Peripheral blood film.
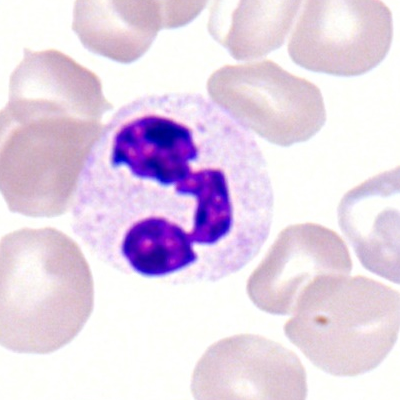
Cell at the center identified as a neutrophil (segmented).